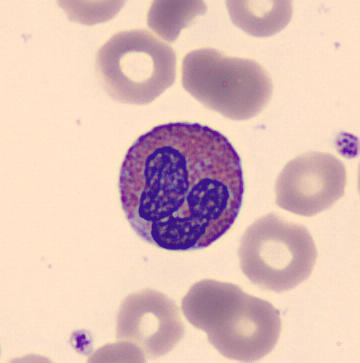 Cell at the center identified as an eosinophil.
Image: Peripheral blood smear.